Bone marrow smear
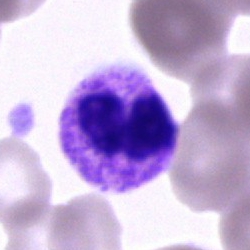A neutrophil (segmented).